Bone marrow aspirate smear: 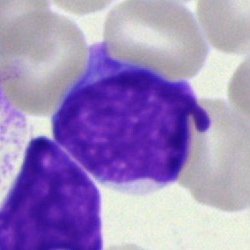

Q: What cell is this?
A: It is a blast.